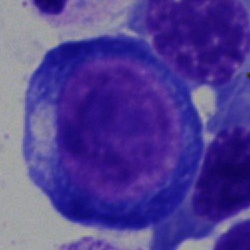Morphology — pronormoblast.